Bone marrow aspirate smear · Pappenheim-stained
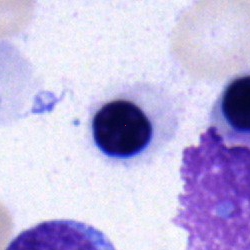

Normoblast.